Bone marrow smear · MGG-stained
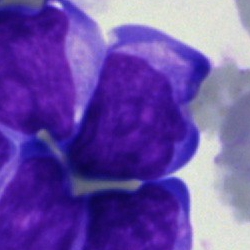

A blast.